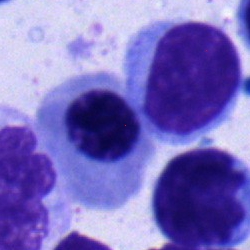
This is a nucleated red cell.